Bone marrow aspirate smear · cropped around one cell · 250×250: 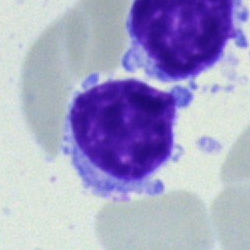
Cell at the center identified as a lymphocyte.